Bone marrow smear — 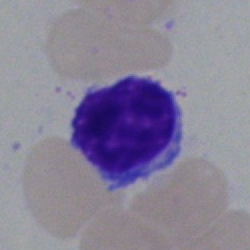
Q: What is the morphological classification of this cell?
A: Lymphocyte.